250×250 · bone marrow aspirate smear: 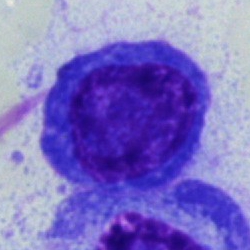
Plasmacyte.